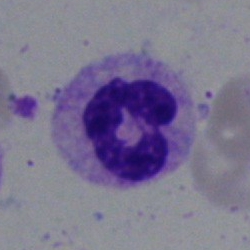
Polymorphonuclear neutrophil.